Bone marrow aspirate smear
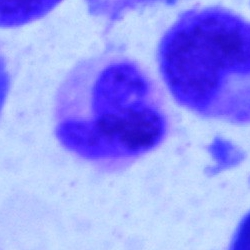

Specimen: bone marrow smear.
Cell: neutrophil (segmented).
Lineage: myeloid.